Bone marrow smear; single-cell crop; brightfield microscopy, 40× oil immersion.
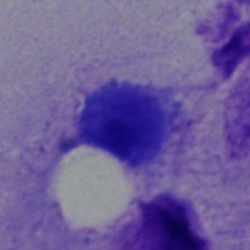

A lymphocyte.